MGG-stained · bone marrow aspirate smear:
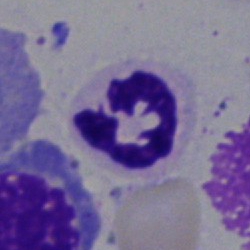
Morphology → polymorphonuclear neutrophil.